Bone marrow smear — 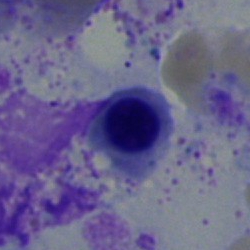 Morphology consistent with a normoblast.